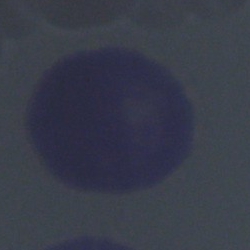 Q: Which cell type is shown here?
A: It is an unidentifiable cell.